Cropped around one cell · Pappenheim-stained · bone marrow smear:
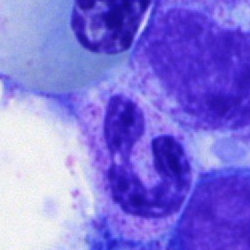
Q: What type of cell is this?
A: It is a neutrophil (segmented).